Bone marrow smear: 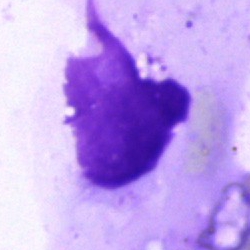 Cell type: artefact.